Peripheral blood smear. Romanowsky-type stain. 400×400
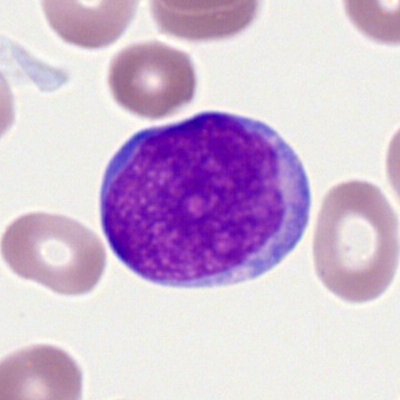This is a myeloblast.